Cell of interest centered in the field; Pappenheim-stained; bone marrow aspirate smear: 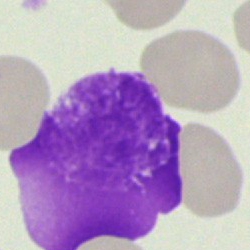

The cell is artifact.